Bone marrow aspirate smear: 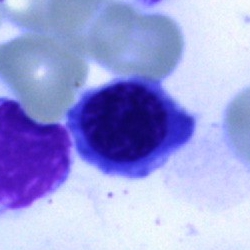
Specimen: bone marrow aspirate smear.
Classification: normoblast.
Lineage: erythroid.